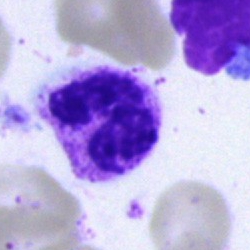

Q: Which cell type is shown here?
A: A polymorphonuclear neutrophil.